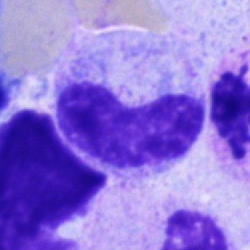 Metamyelocyte.